Peripheral blood film.
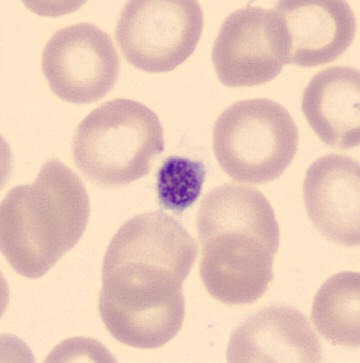 Morphology consistent with a platelet.